Bone marrow smear; May-Grünwald-Giemsa/Pappenheim stain.
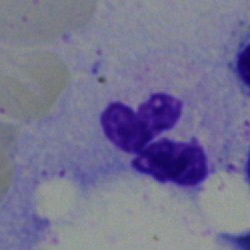 The cell shown is a neutrophil (segmented).